Bone marrow smear
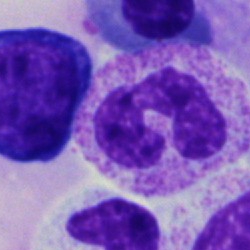

Q: What is shown here?
A: This is a segmented neutrophil.